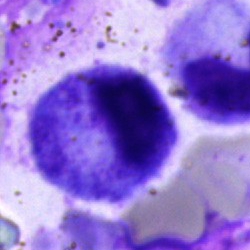

A progranulocyte on a bone marrow smear.